Bone marrow smear:
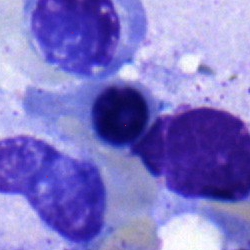
The classification is nucleated red cell.